Bone marrow smear · field centered on one cell · MGG-stained — 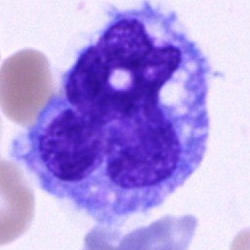
Specimen: bone marrow smear.
Cell: monocyte.
Lineage: myeloid.